MGG-stained · bone marrow aspirate smear — 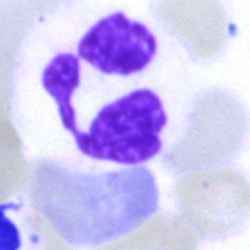 The cell shown is a neutrophil (segmented).